Bone marrow aspirate smear:
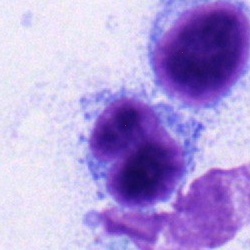

Classification = lymphocyte.